Bone marrow aspirate smear
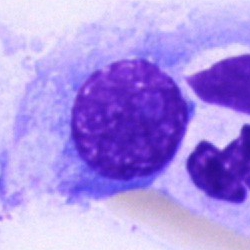
Cell at the center identified as a plasmacyte.